Bone marrow smear
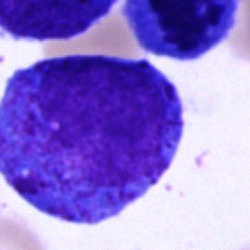

Showing a progranulocyte.